Single-cell crop. Bone marrow smear.
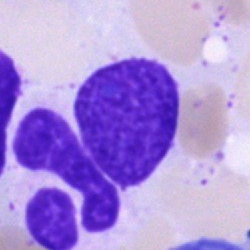
This is an artifact.